Bone marrow aspirate smear:
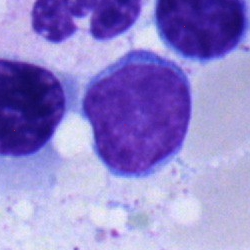The cell type is lymphocyte.